Bone marrow smear — 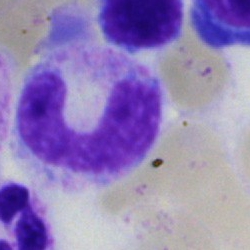
Q: Which cell type is shown here?
A: A neutrophil (band).